Bone marrow smear:
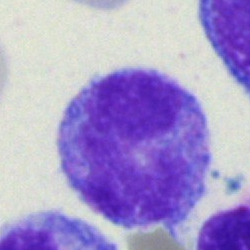

This is a monocyte.